Peripheral blood film: 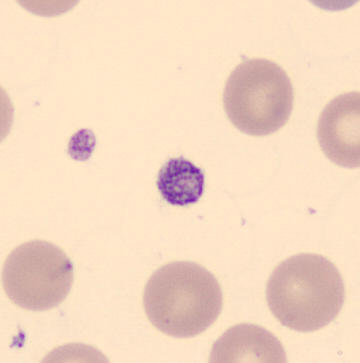
Showing a platelet.